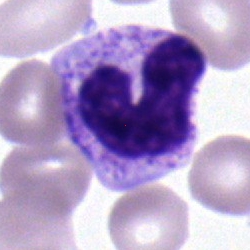
Classification = neutrophil (segmented).